Romanowsky-stained; peripheral blood film; 400×400 px.
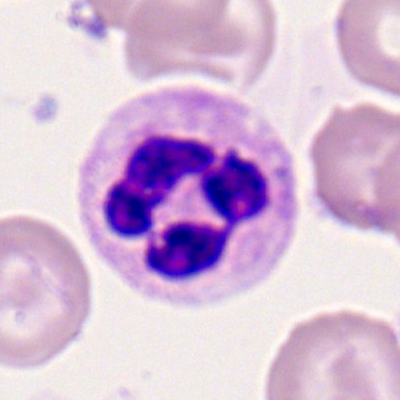The classification is segmented neutrophil.